Bone marrow smear; brightfield microscopy, 40× oil immersion; field centered on one cell — 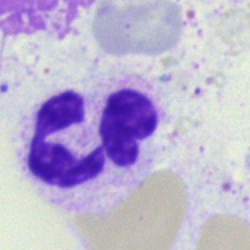 Cell = neutrophil (segmented).